Bone marrow smear: 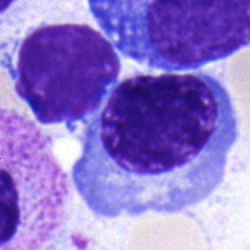Showing a normoblast.